Bone marrow aspirate smear · MGG-stained · brightfield, 40× oil-immersion objective.
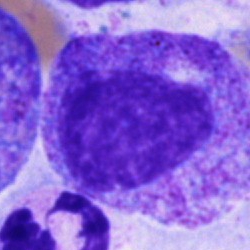

Morphological class = promyelocyte.